Bone marrow aspirate smear — 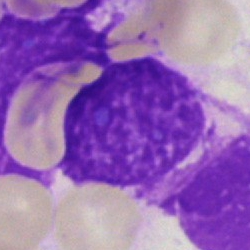Impression — artifact.